Bone marrow smear — 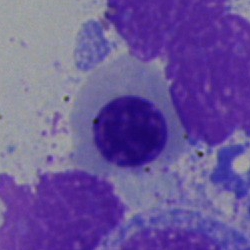A nucleated red cell.